Bone marrow smear — 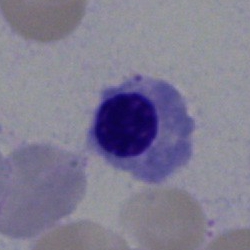This is an erythroblast.